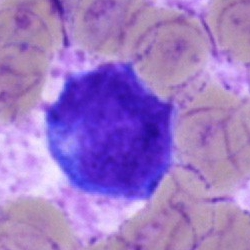
The cell shown is a blast.